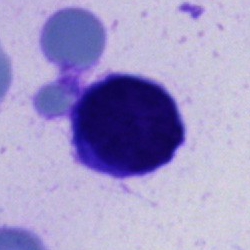Specimen: bone marrow smear.
Cell type: unidentifiable cell.